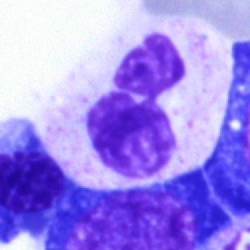 A segmented neutrophil on a bone marrow smear.